Bone marrow aspirate smear.
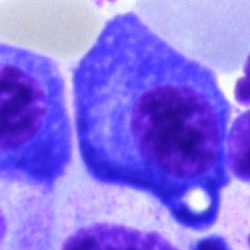

Morphology consistent with a plasma cell.